Peripheral blood smear: 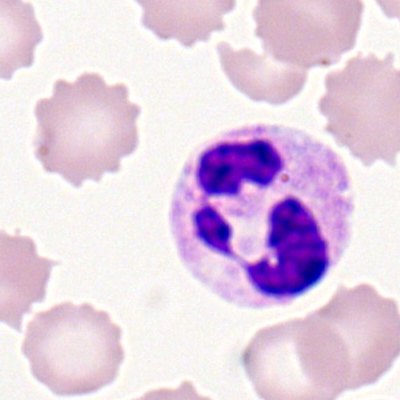 The morphological class is polymorphonuclear neutrophil.